Romanowsky stain · peripheral blood film · brightfield, 100× oil-immersion objective
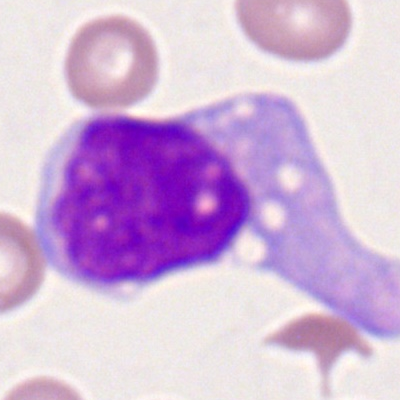 Q: What cell is this?
A: It is a monocyte.